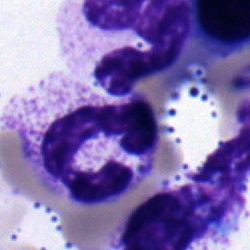 Classification — polymorphonuclear neutrophil.